Bone marrow aspirate smear
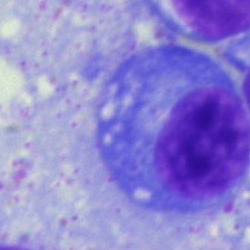

The morphological class is plasma cell.